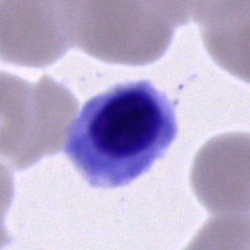

Impression → normoblast.